Bone marrow aspirate smear; 40× oil immersion: 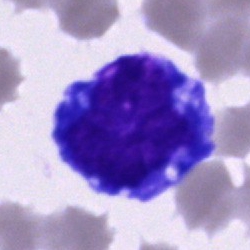
Impression — blast cell.